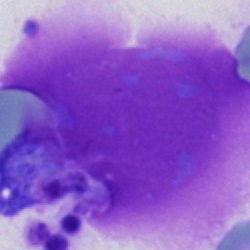The cell shown is an artifact.